250×250 px. 40× oil immersion. Bone marrow aspirate smear.
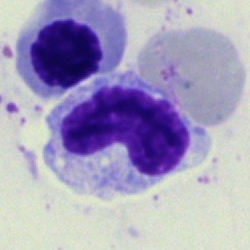 Cell: band-form neutrophil.